Peripheral blood smear:
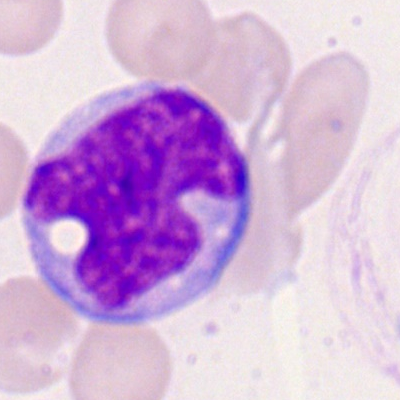 A monocyte.